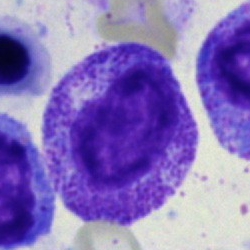 Q: Which cell type is shown here?
A: It is a myelocyte.